Peripheral blood film: 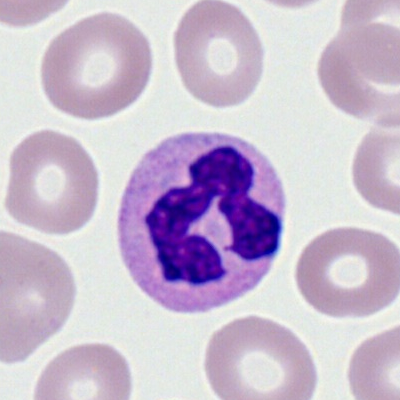
Q: Which cell type is shown here?
A: This is a polymorphonuclear neutrophil.